Bone marrow aspirate smear — 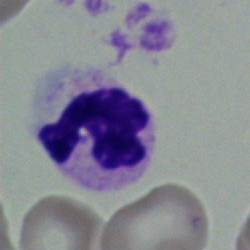 Specimen: bone marrow aspirate smear.
Morphological class: segmented neutrophil.